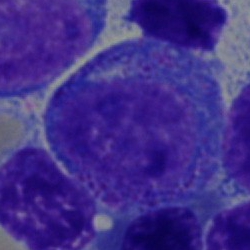Promyelocyte.